Brightfield, 40× oil-immersion objective; MGG-stained; bone marrow aspirate smear.
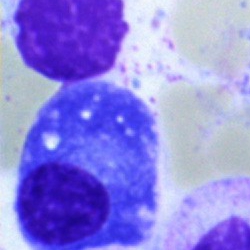 Impression → plasmacyte.